Bone marrow smear.
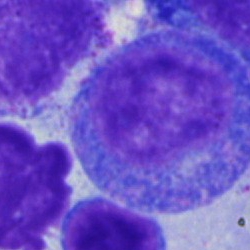
Classification = promyelocyte.